Pappenheim-stained · bone marrow aspirate smear: 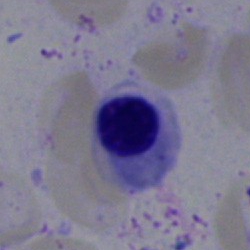
Impression — nucleated red cell.